Bone marrow aspirate smear — 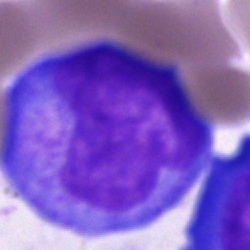Impression — blast.